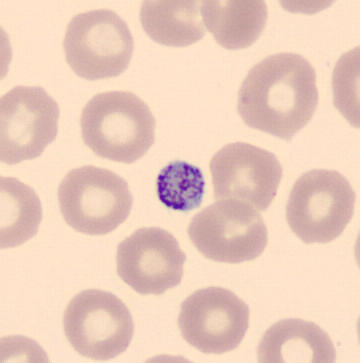 Imaged on a CellaVision DM96 analyser.

Specimen: peripheral blood smear.
Morphological class: platelet.